Bone marrow aspirate smear: 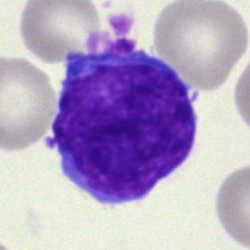 Q: What type of cell is this?
A: Blast.